Bone marrow aspirate smear — 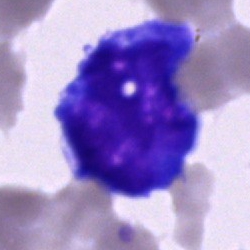
Showing a blast.